40× oil immersion. Bone marrow aspirate smear: 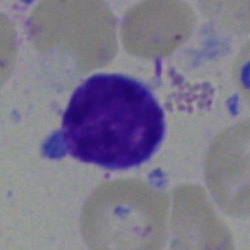
A lymphocyte.